Bone marrow aspirate smear:
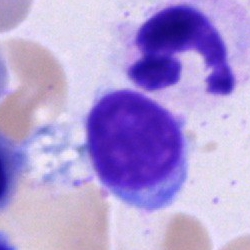
Specimen: bone marrow smear.
Cell: lymphocyte.